Bone marrow smear — 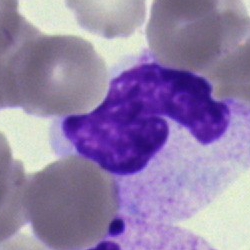Cell at the center identified as an artifact.